Bone marrow aspirate smear — 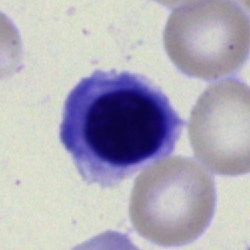
Morphology consistent with a nucleated red blood cell.